Bone marrow smear — 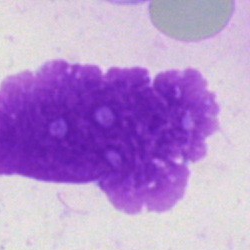 Cell type — artefact.